400×400 px; peripheral blood smear: 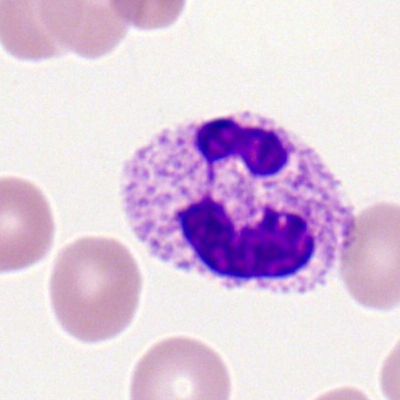
{"cell_type": "polymorphonuclear neutrophil", "lineage": "myeloid"}